Bone marrow aspirate smear — 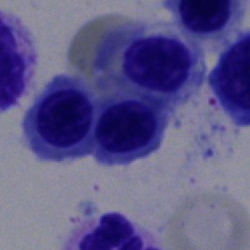
Classification = nucleated red cell.